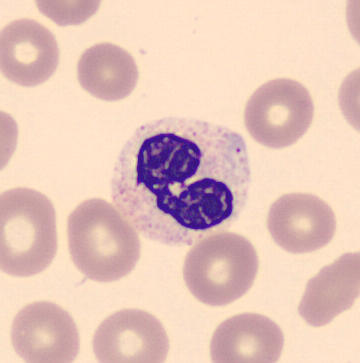 A neutrophil (segmented) on a peripheral blood smear.